250×250; bone marrow smear.
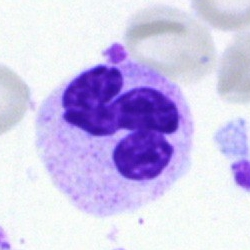

Cell: segmented neutrophil.